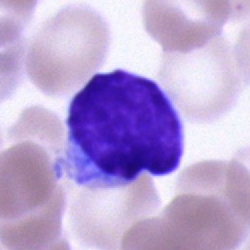 Single-cell crop from a bone marrow smear: lymphocyte.